Pappenheim-stained · bone marrow smear — 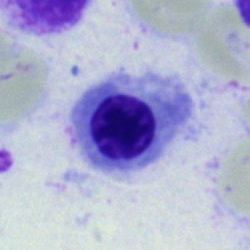

Q: What is the morphological classification of this cell?
A: It is a nucleated red cell.